Peripheral blood film; cropped around one cell; Romanowsky-stained: 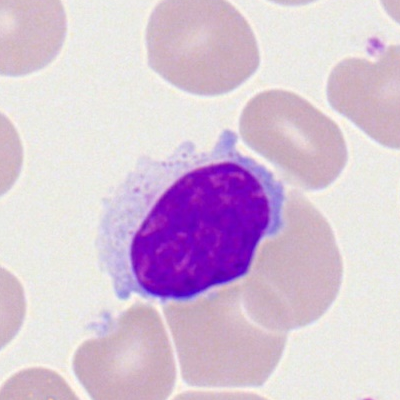
Classification: typical lymphocyte.